Bone marrow aspirate smear:
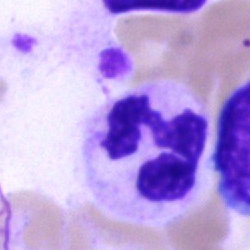Specimen: bone marrow aspirate smear.
Morphological class: neutrophil (segmented).
Lineage: myeloid.